May-Grünwald-Giemsa/Pappenheim stain. Bone marrow smear: 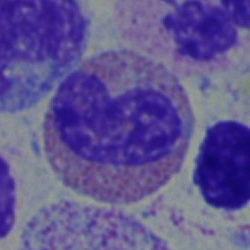
Specimen: bone marrow smear.
Cell type: eosinophilic granulocyte.
Lineage: myeloid.